Peripheral blood film. Romanowsky-type stain
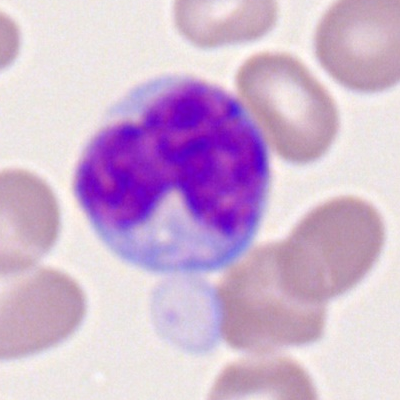

Morphology — typical lymphocyte.